Bone marrow aspirate smear
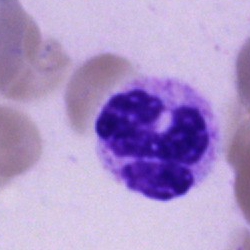 Specimen: bone marrow smear.
Classification: segmented neutrophil.